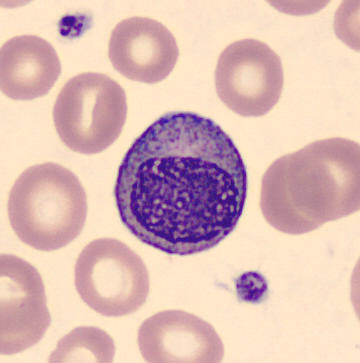 Preparation: Peripheral blood smear.
The cell shown is a myelocyte.